Bone marrow aspirate smear
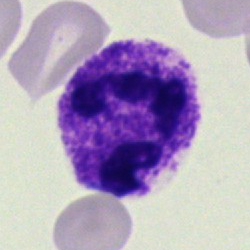 Specimen: bone marrow aspirate smear.
Morphological class: polymorphonuclear neutrophil.